Bone marrow smear:
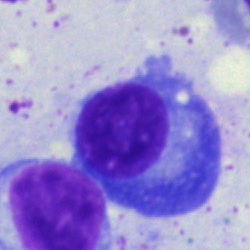 A plasma cell.